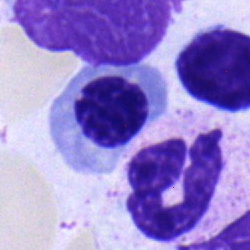

The classification is normoblast.